Bone marrow smear; cropped around one cell — 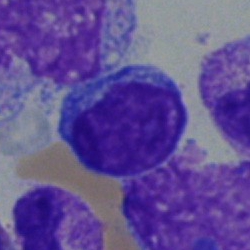
Q: What is the morphological classification of this cell?
A: It is a lymphocyte.